40× objective, oil immersion. Bone marrow smear:
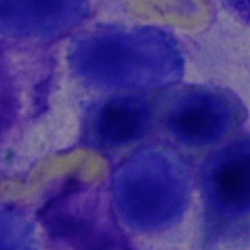 Specimen: bone marrow aspirate smear.
Cell type: nucleated red blood cell.